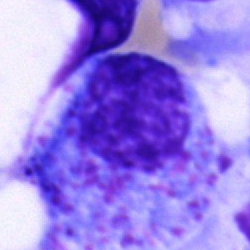Bone marrow smear showing an abnormal eosinophil.